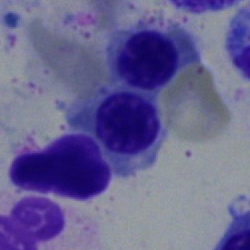
Single-cell crop from a bone marrow smear: nucleated red blood cell.